Bone marrow smear; brightfield, 40× oil-immersion objective — 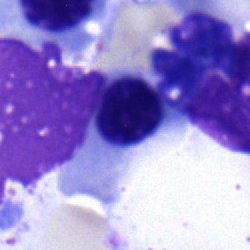

Specimen: bone marrow smear.
Cell: normoblast.
Lineage: erythroid.